250×250 px · bone marrow aspirate smear
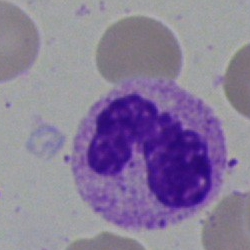

The cell shown is a segmented neutrophil.